Bone marrow aspirate smear; MGG-stained: 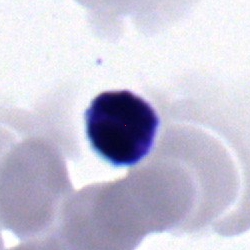 Showing a lymphocyte.